Bone marrow smear — 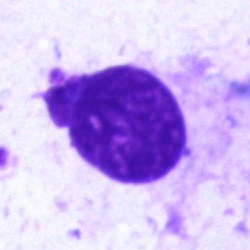

Morphological class = artefact.